250 by 250 pixels. Brightfield microscopy, 40× oil immersion. Bone marrow aspirate smear
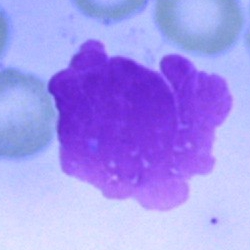 This is an artefact.